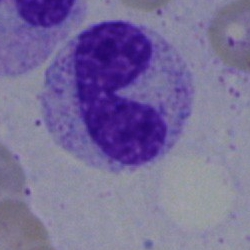

Cell at the center identified as a neutrophil (segmented).